Brightfield, 40× oil-immersion objective · bone marrow smear.
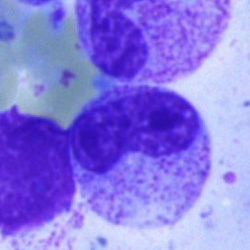
Showing a metamyelocyte.